Bone marrow aspirate smear · image size 250×250 · single-cell crop.
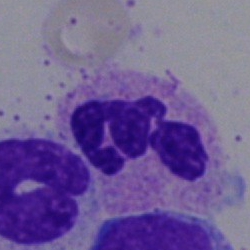 Cell at the center identified as a segmented neutrophil.